Bone marrow aspirate smear:
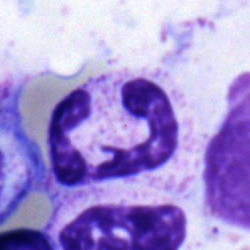 Q: What is the morphological classification of this cell?
A: This is a polymorphonuclear neutrophil.